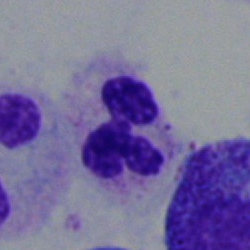

The cell shown is a segmented neutrophil.